250 by 250 pixels. Bone marrow smear — 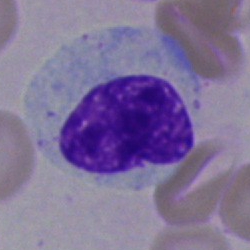 Cell: metamyelocyte.